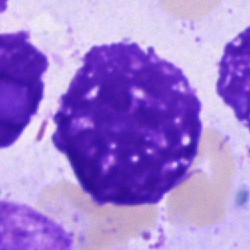

{"cell_type": "artifact"}